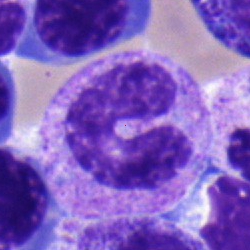 Cell type = band-form neutrophil.